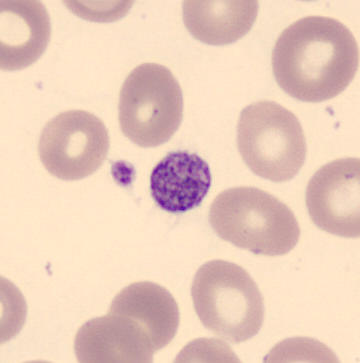

Specimen: peripheral blood smear.
Classification: platelet (thrombocyte).